Bone marrow aspirate smear
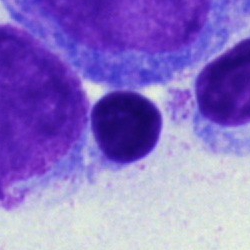

Morphology — lymphocyte.